Bone marrow smear · brightfield microscopy, 40× oil immersion
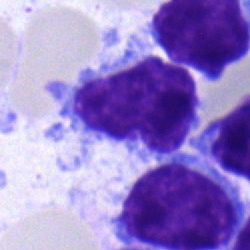
Lymphocyte.